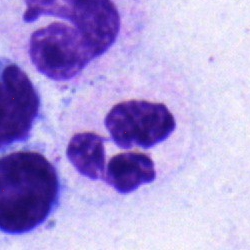

The cell shown is a neutrophil (segmented).